250×250 · bone marrow aspirate smear — 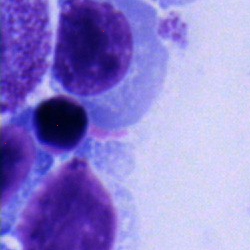 Erythroblast.